Bone marrow smear. May-Grünwald-Giemsa/Pappenheim stain
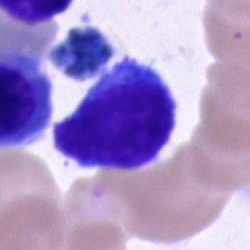 Morphology consistent with a lymphocyte.